250×250 px. Bone marrow aspirate smear
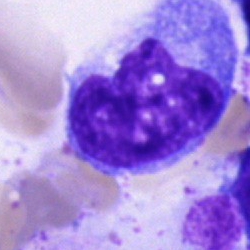

Classification: monocyte.